Image size 400×400; peripheral blood film: 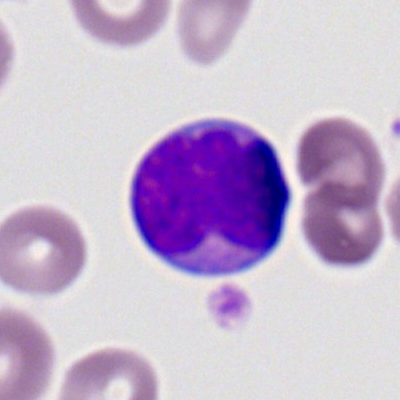

Q: What type of cell is this?
A: Myeloid blast.